Peripheral blood smear
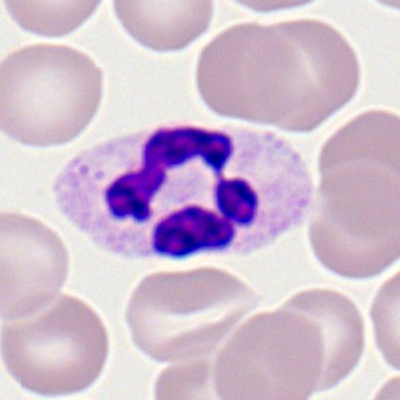

Q: What is shown here?
A: This is a polymorphonuclear neutrophil.